Bone marrow aspirate smear:
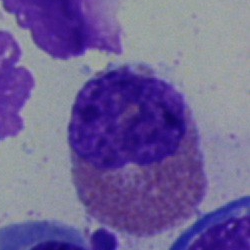 {"cell_type": "eosinophil"}